Bone marrow aspirate smear.
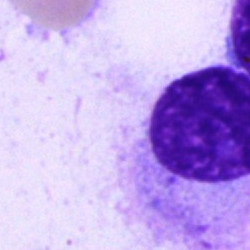

This is a plasmacyte.